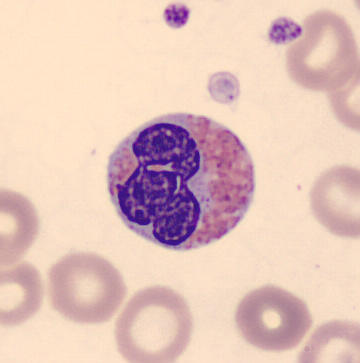

Identified as an eosinophil.